Bone marrow aspirate smear — 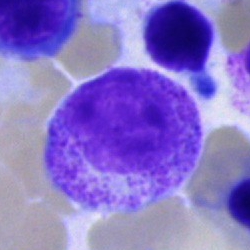

Cell type = myelocyte.